Bone marrow aspirate smear.
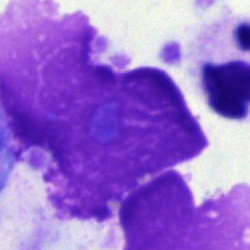
Q: What is shown here?
A: It is an artefact.